Image size 250×250. Bone marrow smear — 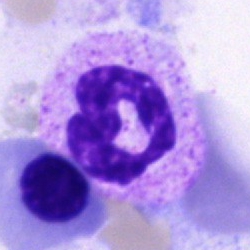
Specimen: bone marrow aspirate smear.
Classification: polymorphonuclear neutrophil.